Bone marrow smear: 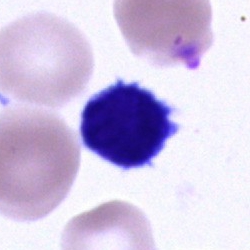
The cell type is lymphocyte.